250×250 px. Bone marrow aspirate smear. May-Grünwald-Giemsa stain.
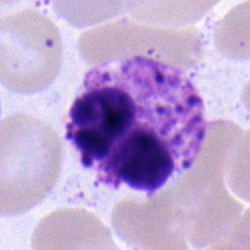Cell at the center identified as a basophilic granulocyte.